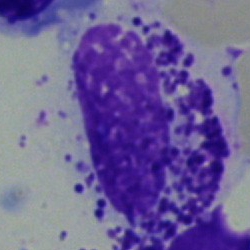
{"cell_type": "other cell"}